MGG-stained · bone marrow aspirate smear · 40× oil immersion
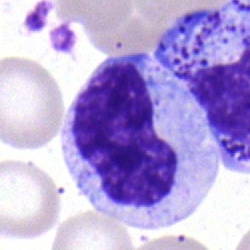

Specimen: bone marrow aspirate smear.
Morphological class: metamyelocyte.
Lineage: myeloid.